Peripheral blood smear. Image size 360×363. Cell of interest centered in the field
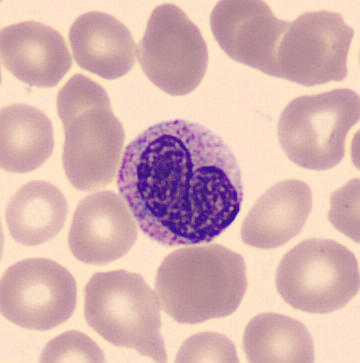
Morphology — metamyelocyte.